Bone marrow aspirate smear; field centered on one cell.
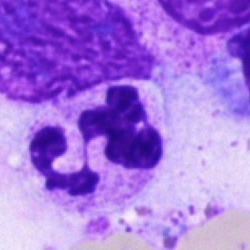Morphological class — segmented neutrophil.